Bone marrow aspirate smear. Single-cell crop. 250×250 px
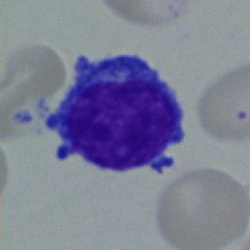 A lymphocyte.